Cropped around one cell · bone marrow aspirate smear.
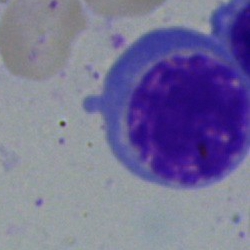
Specimen: bone marrow smear.
Morphological class: nucleated red cell.